Cell of interest centered in the field. Bone marrow smear
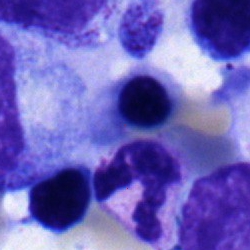

{"cell_type": "normoblast"}